Bone marrow smear:
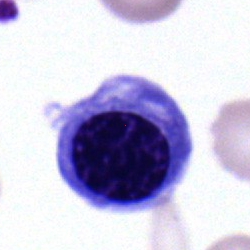Cell type: erythroblast.